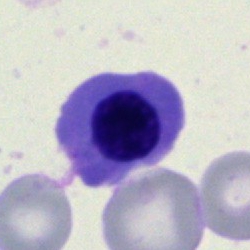 Morphological class: nucleated red blood cell.